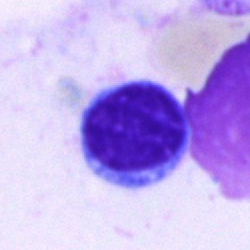 Specimen: bone marrow aspirate smear.
Morphological class: lymphocyte.
Lineage: lymphoid.